250×250 px; May-Grünwald-Giemsa stain; bone marrow aspirate smear — 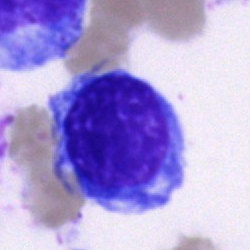

Morphological class: normoblast.